Bone marrow smear · brightfield microscopy, 40× oil immersion · May-Grünwald-Giemsa/Pappenheim stain:
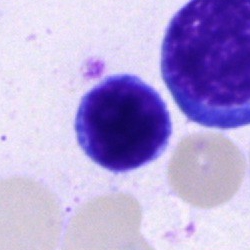
This is a lymphocyte.